Bone marrow aspirate smear
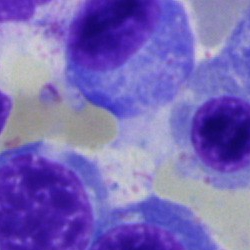

A plasmacyte.